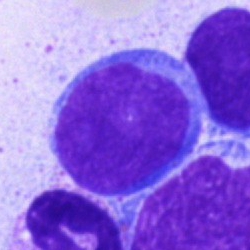
Morphological class — blast cell.